Bone marrow smear.
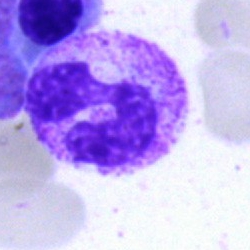
Impression — neutrophil (segmented).